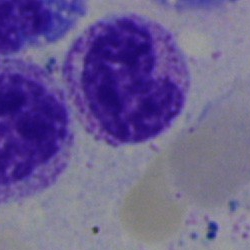
The cell shown is a metamyelocyte.